Bone marrow smear: 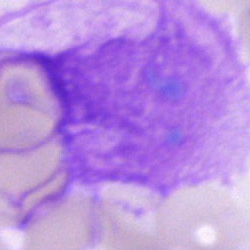 Cell type — artifact.